Bone marrow smear.
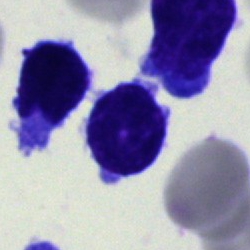Specimen: bone marrow aspirate smear.
Morphological class: blast.